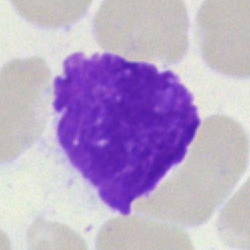

Cell: basket cell.